Peripheral blood film
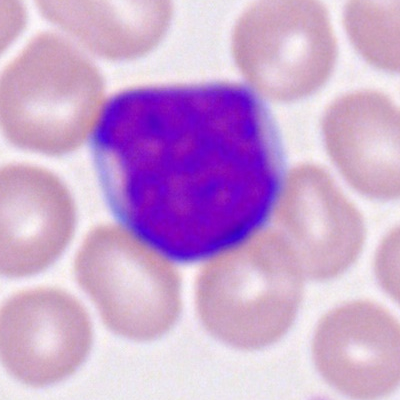
The morphological class is myeloblast.